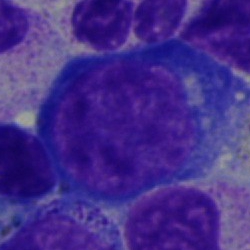
{"cell_type": "pronormoblast", "lineage": "erythroid"}